Image size 250×250. Bone marrow aspirate smear. Brightfield, 40× oil-immersion objective — 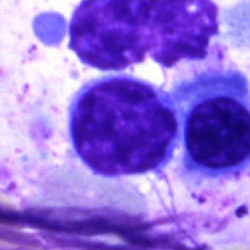The cell shown is a lymphocyte.